Bone marrow aspirate smear:
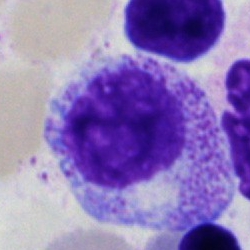
Q: What is the morphological classification of this cell?
A: It is a myelocyte.